May-Grünwald-Giemsa/Pappenheim stain · bone marrow aspirate smear — 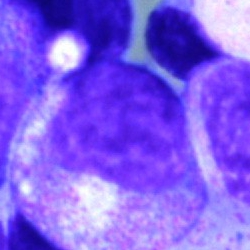Specimen: bone marrow smear.
Cell type: myelocyte.
Lineage: myeloid.